Bone marrow smear — 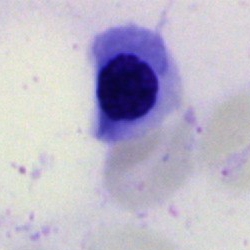 Specimen: bone marrow aspirate smear.
Classification: nucleated red blood cell.